Bone marrow smear: 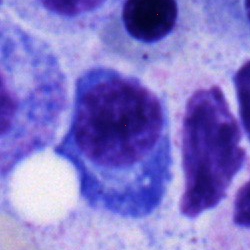 Cell type = plasma cell.